Peripheral blood film.
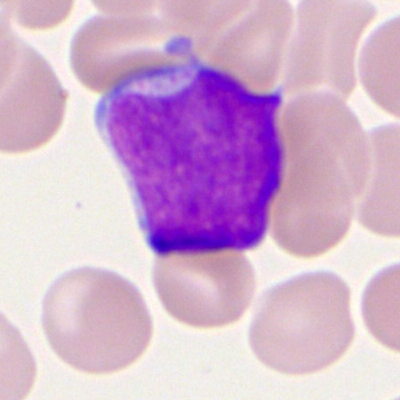 Q: What is the morphological classification of this cell?
A: It is a myeloblast.